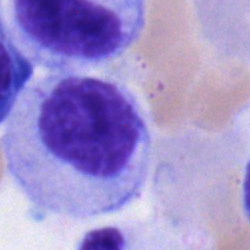

{"cell_type": "myelocyte"}